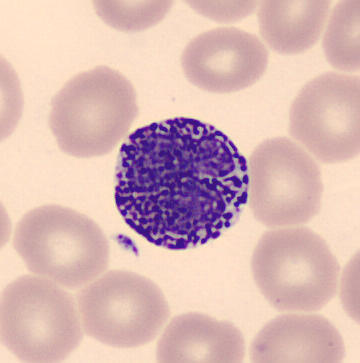Acquisition: Peripheral blood film.
Cell at the center identified as a basophil.